Bone marrow aspirate smear · image size 250×250 — 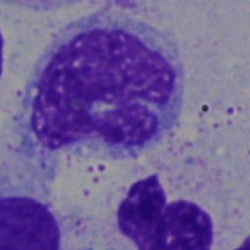 Q: Identify the cell.
A: This is a monocyte.